Peripheral blood film
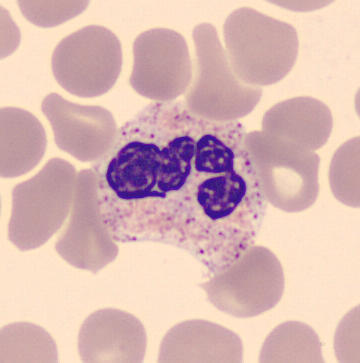

Polymorphonuclear neutrophil.